40× objective, oil immersion. Bone marrow smear:
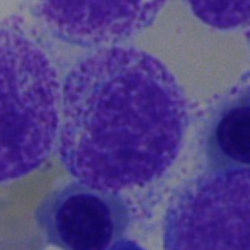

Metamyelocyte.